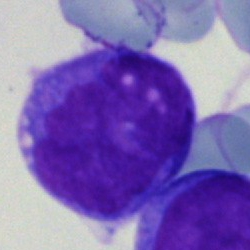 Showing a blast.